Bone marrow smear; 250×250:
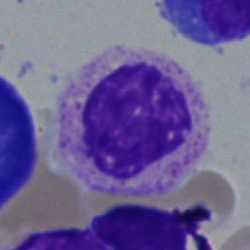

Morphological class = myelocyte.